250×250 px; bone marrow aspirate smear
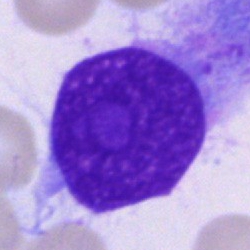

This is an artifact.